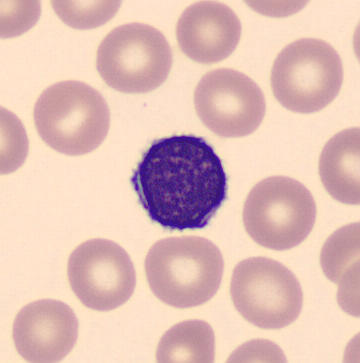 Classification: lymphocyte.